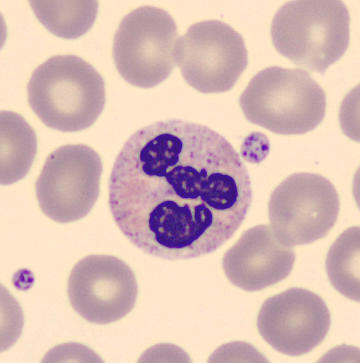

Image: CellaVision DM96; peripheral blood smear. The cell shown is a segmented neutrophil.